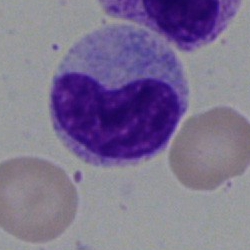 Cell type = eosinophil.